Cropped around one cell · bone marrow smear — 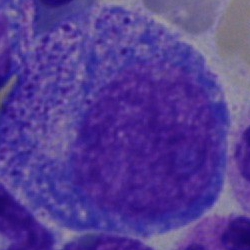 Cell at the center identified as a progranulocyte.